Field centered on one cell; bone marrow smear; 250×250 — 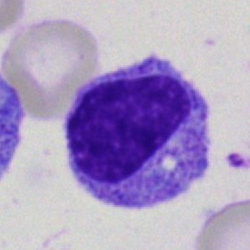
Specimen: bone marrow aspirate smear.
Morphological class: myelocyte.